Bone marrow smear:
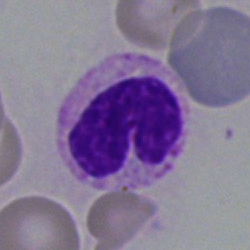
Morphology consistent with a band neutrophil.